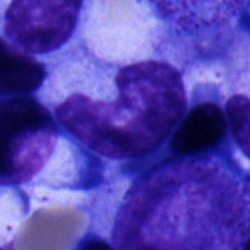Showing a stab cell.